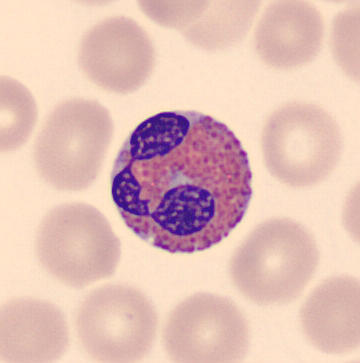

Cell = eosinophil.
Acquisition: Peripheral blood smear.